Bone marrow smear.
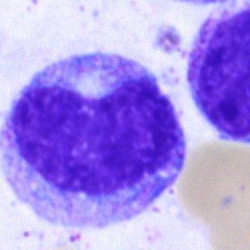Metamyelocyte.